Bone marrow aspirate smear. Single-cell crop — 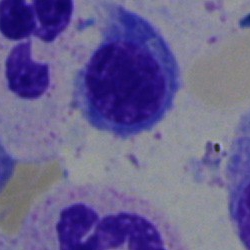 The cell shown is a normoblast.